Bone marrow aspirate smear; image size 250×250
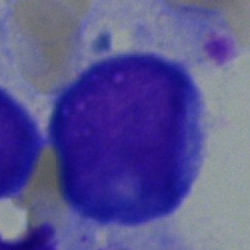

Morphology consistent with a blast.